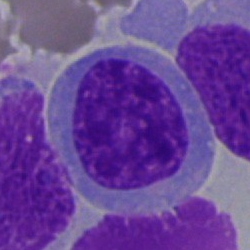 Morphological class = blast cell.